Bone marrow aspirate smear.
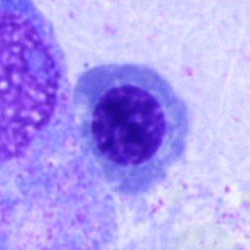 Morphology consistent with a nucleated red blood cell.